Peripheral blood smear.
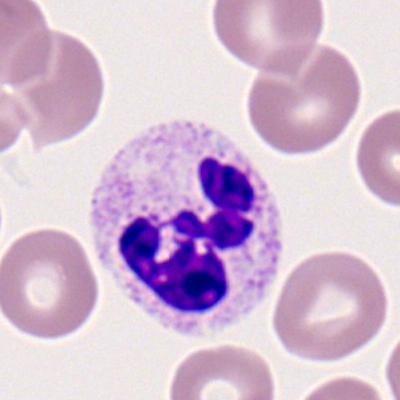

The classification is polymorphonuclear neutrophil.